Bone marrow aspirate smear — 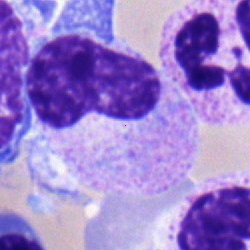

This is a metamyelocyte.